May-Grünwald-Giemsa/Pappenheim stain; brightfield microscopy, 40× oil immersion; bone marrow aspirate smear.
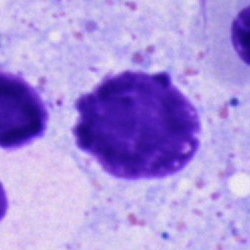 Specimen: bone marrow smear.
Cell type: artifact.